MGG-stained · 250 by 250 pixels · bone marrow aspirate smear
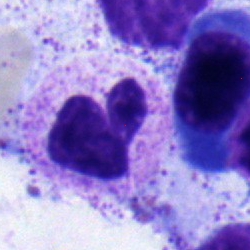A polymorphonuclear neutrophil.